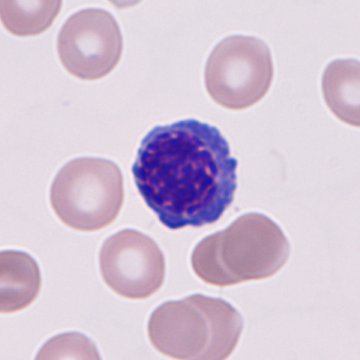
Image: Peripheral blood smear. Single-cell crop.

Q: Identify the cell.
A: Nucleated red blood cell.